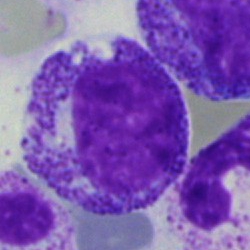

Specimen: bone marrow smear.
Cell type: myelocyte.